Bone marrow smear
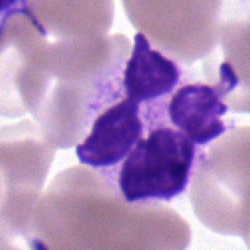Q: What type of cell is this?
A: Monocyte.